Bone marrow aspirate smear — 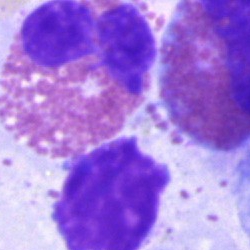

Q: What is shown here?
A: It is an eosinophil.